Bone marrow smear; 250×250 px — 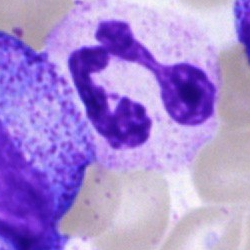

Morphology → neutrophil (segmented).